Pappenheim-stained; 40× oil immersion; bone marrow aspirate smear: 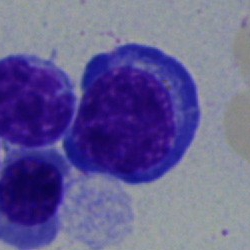
Classification — nucleated red cell.